Bone marrow smear · brightfield, 40× oil-immersion objective · May-Grünwald-Giemsa stain:
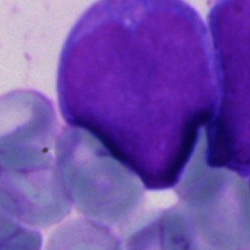
The cell type is blast.